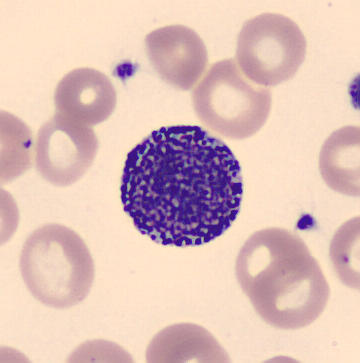Preparation: Peripheral blood film; CellaVision DM96; 360×363 px.
The cell shown is a basophil.